Brightfield, 40× oil-immersion objective. 250×250 px. Bone marrow aspirate smear
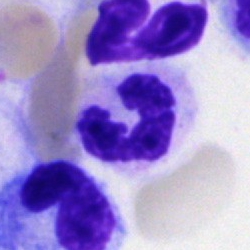
Specimen: bone marrow aspirate smear.
Cell type: neutrophil (segmented).
Lineage: myeloid.